Bone marrow smear; MGG-stained: 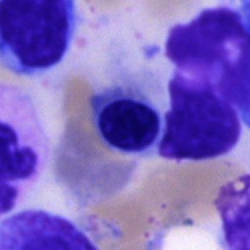
A nucleated red cell.